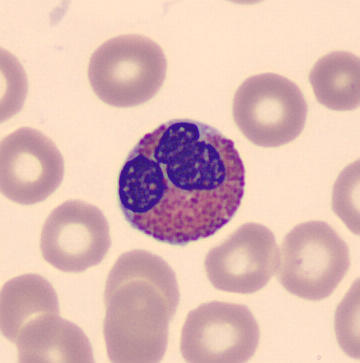
Image: Peripheral blood film · CellaVision DM96 · MGG stain.
Identified as an eosinophilic granulocyte.